40× objective, oil immersion. Cropped around one cell. Bone marrow smear.
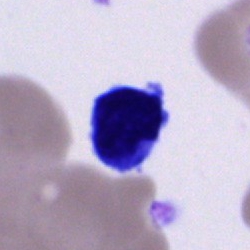The classification is unidentifiable cell.